MGG-stained. Image size 250×250. Bone marrow aspirate smear: 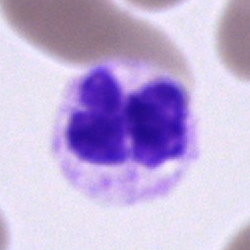
A polymorphonuclear neutrophil.